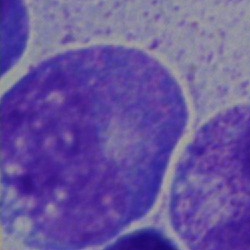
Morphology — progranulocyte.